Cropped around one cell; bone marrow aspirate smear.
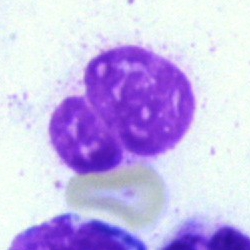
Cell type = artefact.